Peripheral blood film; cropped around one cell
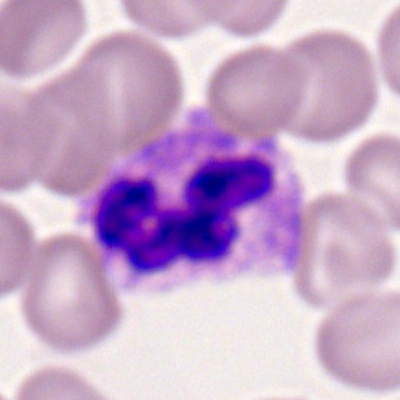

Q: What is shown here?
A: A polymorphonuclear neutrophil.